Bone marrow smear
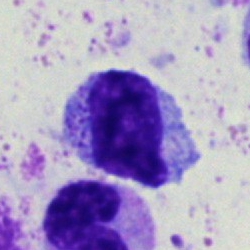

This is a myelocyte.